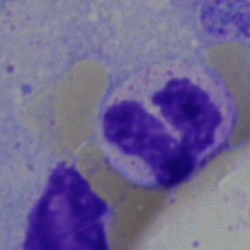
Morphology — neutrophil (segmented).